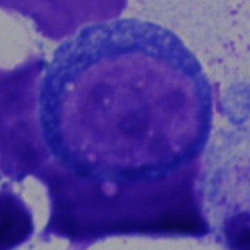 Impression → proerythroblast.